Bone marrow aspirate smear · 40× objective, oil immersion.
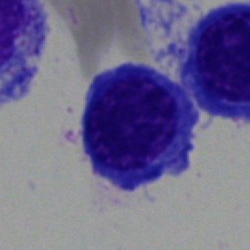

Cell type = nucleated red cell.